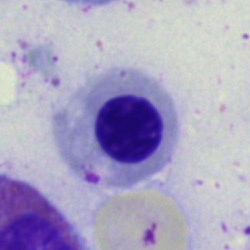This is a nucleated red cell.